Bone marrow aspirate smear: 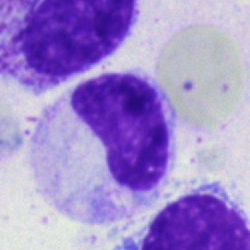

Cell at the center identified as a metamyelocyte.